Bone marrow aspirate smear. Field centered on one cell. 40× oil immersion: 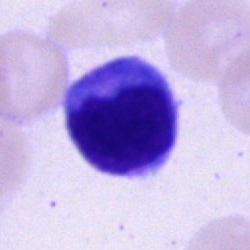Morphology — unidentifiable cell.